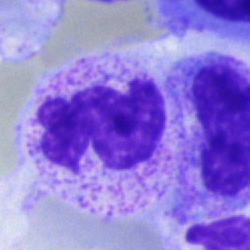Bone marrow smear showing a neutrophil (segmented).